Bone marrow aspirate smear:
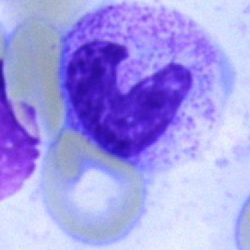 This is a stab cell.